Peripheral blood film. Cell of interest centered in the field:
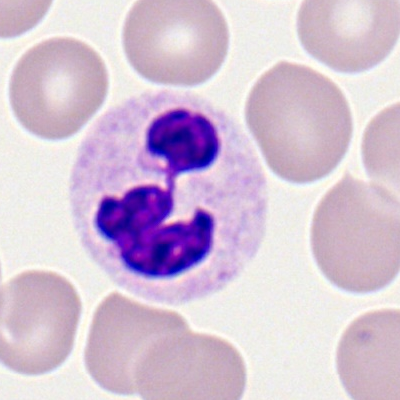Specimen: peripheral blood film.
Cell type: polymorphonuclear neutrophil.
Lineage: myeloid.